Bone marrow smear · MGG-stained · brightfield, 40× oil-immersion objective — 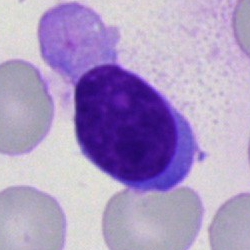Morphology consistent with a lymphocyte.